Cell of interest centered in the field; peripheral blood smear; Romanowsky-type stain: 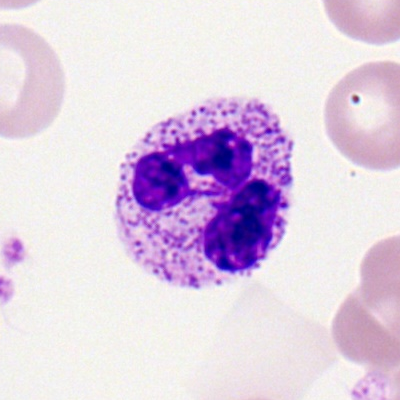
Q: What is the morphological classification of this cell?
A: This is a polymorphonuclear neutrophil.